Bone marrow aspirate smear
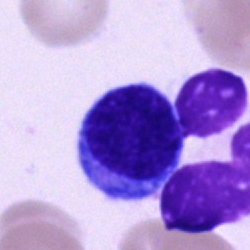
This is a lymphocyte.